Bone marrow smear — 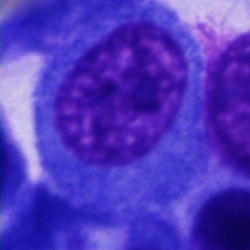
Q: Which cell type is shown here?
A: It is a cell not matching the other categories.